Bone marrow aspirate smear.
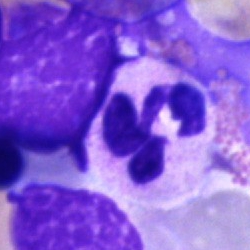 The cell type is segmented neutrophil.